Bone marrow smear:
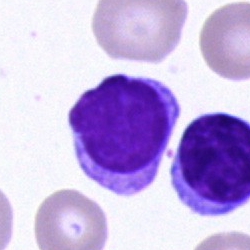

Q: Identify the cell.
A: It is a lymphocyte.